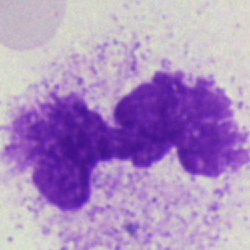 Q: Which cell type is shown here?
A: A neutrophil (segmented).